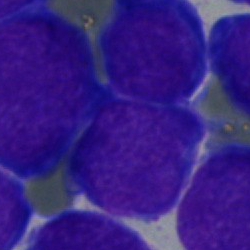Showing a blast cell.